Bone marrow smear
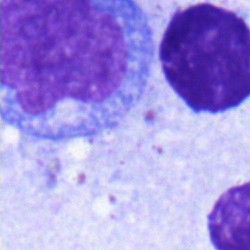

Blast cell.